250×250 px. Bone marrow aspirate smear. Cropped around one cell — 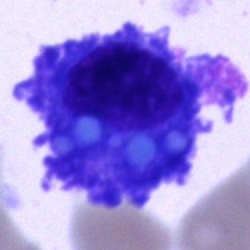
The cell shown is a plasmacyte.